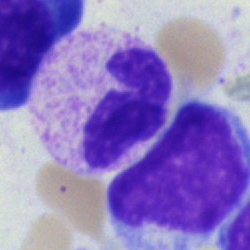
Specimen: bone marrow smear.
Cell type: segmented neutrophil.
Lineage: myeloid.